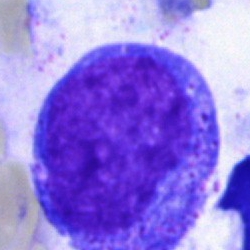 Promyelocyte.